250 by 250 pixels; bone marrow smear: 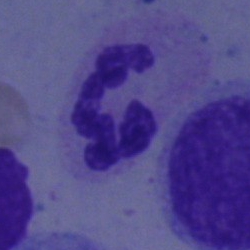 Q: What is the morphological classification of this cell?
A: Neutrophil (segmented).